250 by 250 pixels · May-Grünwald-Giemsa stain · bone marrow smear:
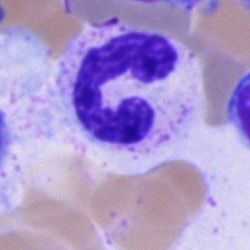
Specimen: bone marrow smear.
Cell type: polymorphonuclear neutrophil.